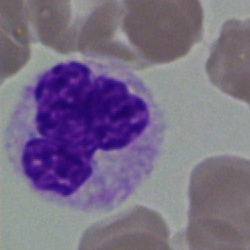 Showing a neutrophil (segmented).